Single-cell crop · bone marrow aspirate smear · 40× objective, oil immersion: 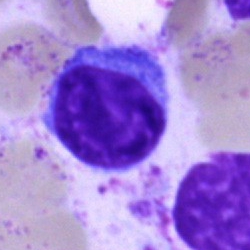

The cell type is lymphocyte.